Peripheral blood smear · 400×400
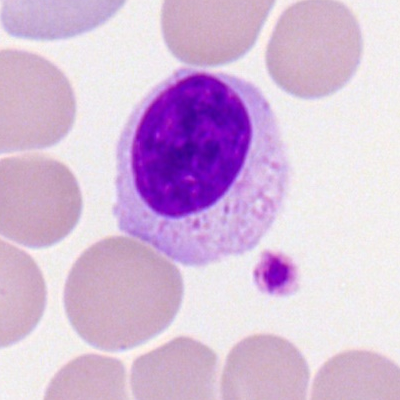

This is a typical lymphocyte.